Bone marrow smear: 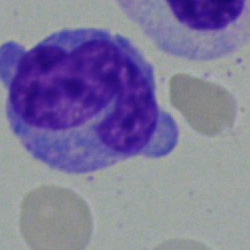
Morphological class: monocyte.